Bone marrow aspirate smear:
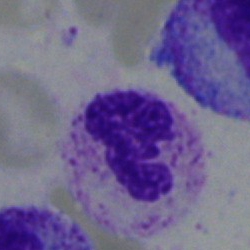Cell type: segmented neutrophil.